Bone marrow aspirate smear — 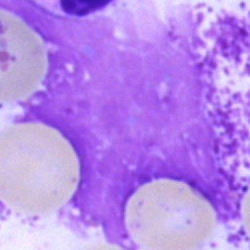
Cell type — artifact.